Bone marrow smear; brightfield, 40× oil-immersion objective; Pappenheim-stained.
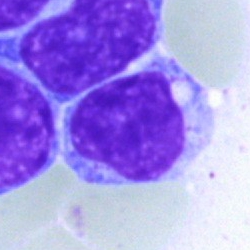

This is a lymphocyte.